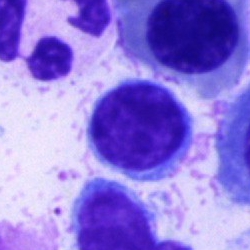

The cell shown is a lymphocyte.